Field centered on one cell · MGG-stained · bone marrow aspirate smear: 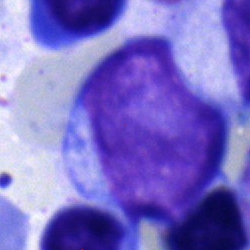
A blast cell.